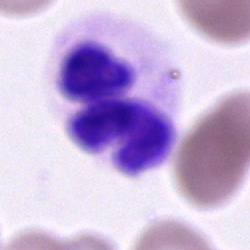
Specimen: bone marrow smear.
Cell: polymorphonuclear neutrophil.